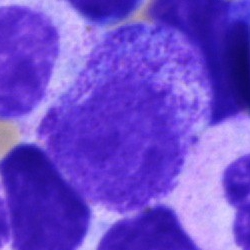Showing a progranulocyte.